May-Grünwald-Giemsa stain; bone marrow smear; 40× objective, oil immersion
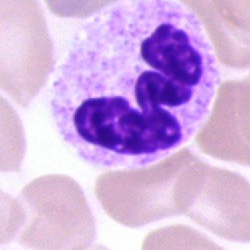Polymorphonuclear neutrophil.